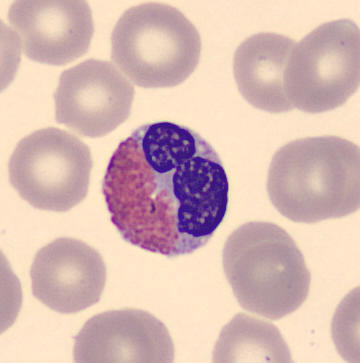
Specimen: peripheral blood smear.
Morphological class: eosinophil.
Lineage: myeloid.
MGG-stained.